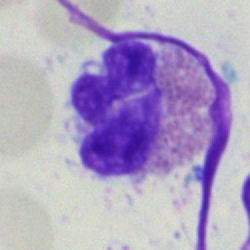
Bone marrow aspirate smear, cell at the center — eosinophil.